Peripheral blood smear:
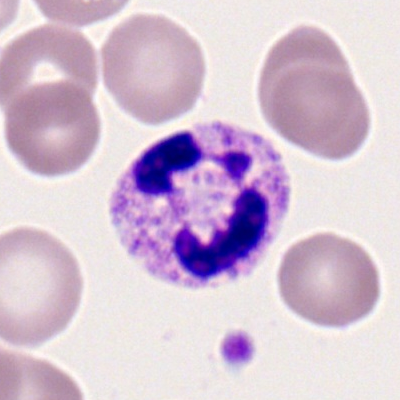 The cell is neutrophil (segmented).